250 by 250 pixels. Bone marrow smear
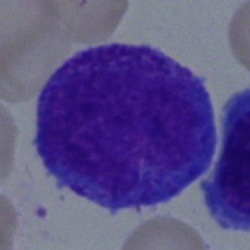

Specimen: bone marrow aspirate smear.
Cell type: promyelocyte.